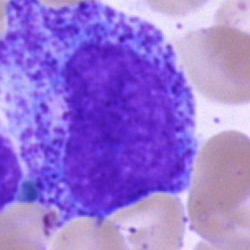Q: Which cell type is shown here?
A: A promyelocyte.